Bone marrow smear — 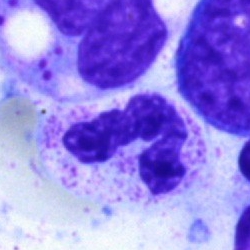{"cell_type": "neutrophil (segmented)", "lineage": "myeloid"}